Bone marrow aspirate smear:
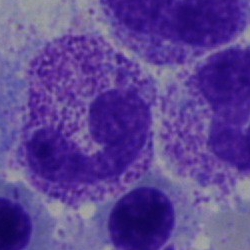
Morphology consistent with a segmented neutrophil.